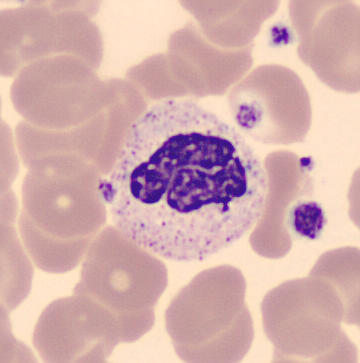 Specimen: peripheral blood smear.
Cell: neutrophil (segmented).
Lineage: myeloid. Acquisition: CellaVision DM96 digital cell image.